Peripheral blood smear — 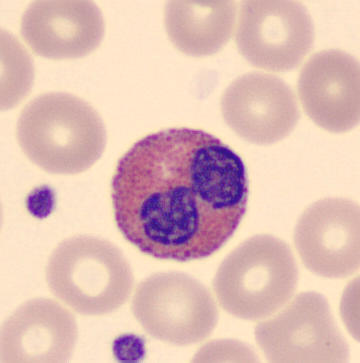

Q: Which cell type is shown here?
A: An eosinophilic granulocyte.